Bone marrow smear. 250×250 px — 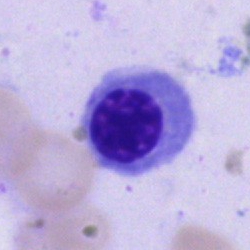Morphology — erythroblast.